Single-cell crop. Bone marrow smear: 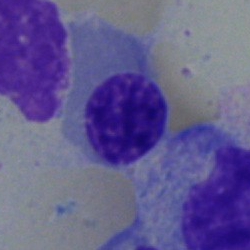 Q: Identify the cell.
A: A nucleated red cell.